Bone marrow smear: 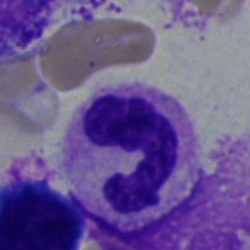The cell shown is a polymorphonuclear neutrophil.